Bone marrow smear.
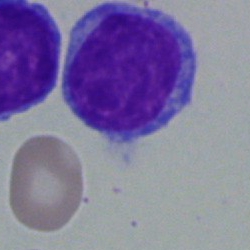
Specimen: bone marrow smear.
Cell: lymphocyte.
Lineage: lymphoid.